Bone marrow smear
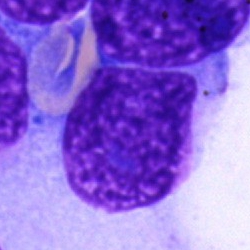 Specimen: bone marrow smear.
Morphological class: artifact.